Bone marrow aspirate smear:
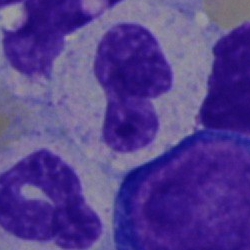 A neutrophil (segmented).